Bone marrow aspirate smear.
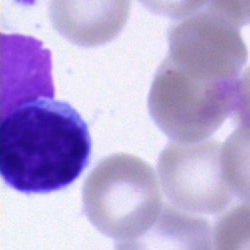The cell shown is a lymphocyte.